250×250 px · bone marrow smear — 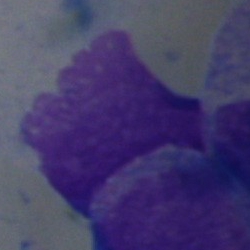Cell type: artefact.